Single-cell crop; bone marrow aspirate smear; Pappenheim-stained
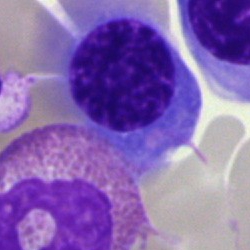

The classification is erythroblast.